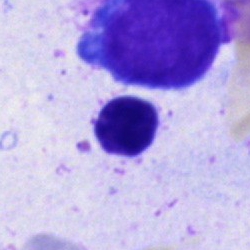 Bone marrow smear showing an unidentifiable cell.